Peripheral blood smear. M8 digital microscope (Precipoint), 100× oil immersion
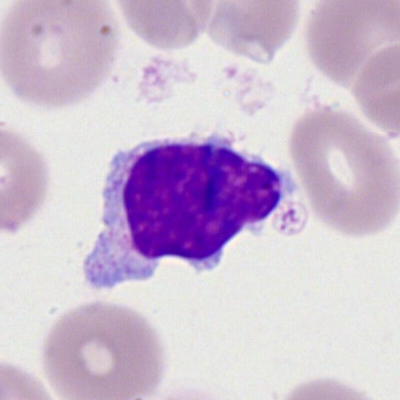
This is a lymphocyte.